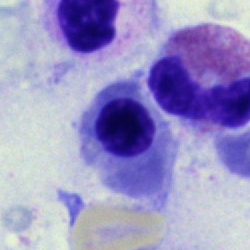Classification: normoblast.